Bone marrow smear:
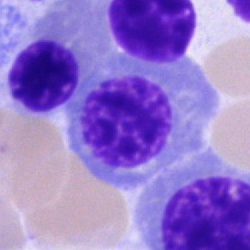

Nucleated red blood cell.